Bone marrow aspirate smear
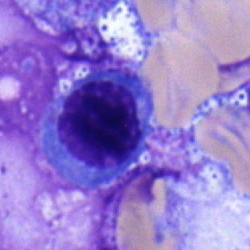

Cell at the center identified as an erythroblast.